May-Grünwald-Giemsa stain · bone marrow aspirate smear · cropped around one cell: 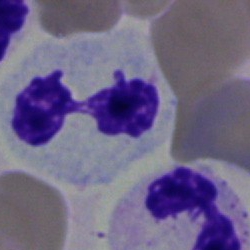

Cell at the center identified as a neutrophil (segmented).